Bone marrow smear:
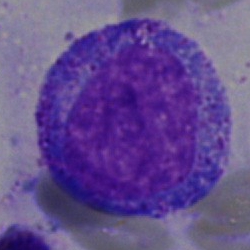 Impression — promyelocyte.